Peripheral blood film. Field centered on one cell — 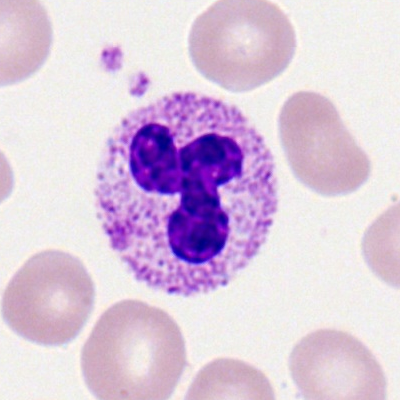 Showing a polymorphonuclear neutrophil.